Bone marrow aspirate smear.
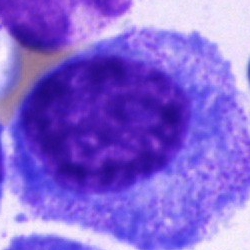

The morphological class is progranulocyte.